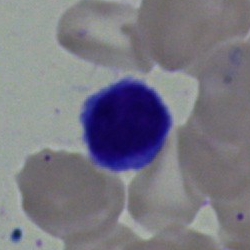
Q: What is shown here?
A: Lymphocyte.